Pappenheim-stained. Bone marrow smear. Brightfield microscopy, 40× oil immersion: 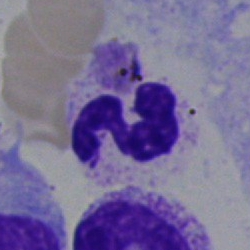 Classification = segmented neutrophil.